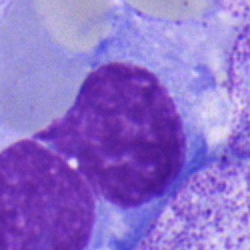

Morphology → lymphocyte.